Bone marrow smear; MGG-stained
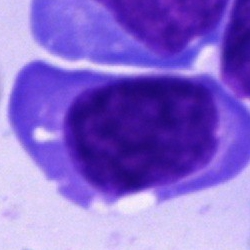

This is a blast.